Bone marrow aspirate smear; brightfield microscopy, 40× oil immersion: 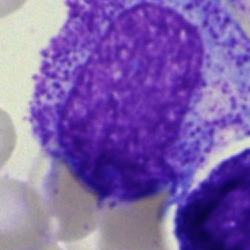 The cell shown is a myelocyte.